Bone marrow smear; May-Grünwald-Giemsa/Pappenheim stain: 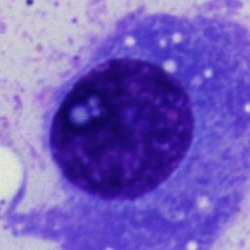Q: What is shown here?
A: It is a plasmacyte.